250×250; bone marrow aspirate smear:
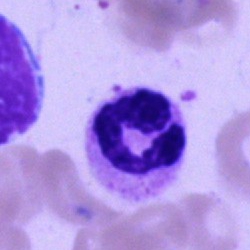

Classification: neutrophil (segmented).